Bone marrow aspirate smear: 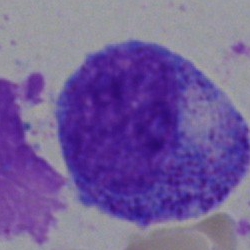 A progranulocyte.